May-Grünwald-Giemsa/Pappenheim stain; bone marrow smear: 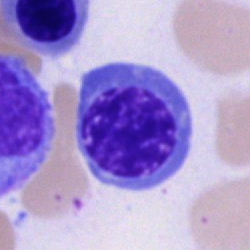Showing a normoblast.